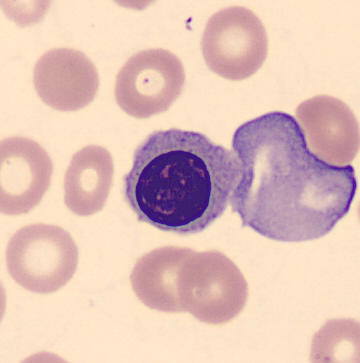
Specimen: peripheral blood film.
Cell type: erythroblast.